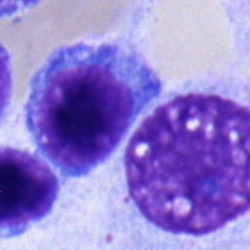 Specimen: bone marrow aspirate smear.
Classification: lymphocyte.